Bone marrow aspirate smear — 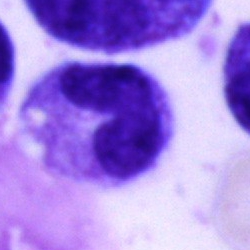 Q: Identify the cell.
A: It is a neutrophil (band).